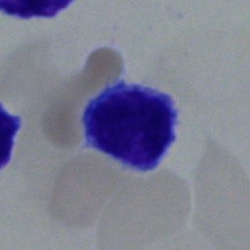 A lymphocyte on a bone marrow smear.